Bone marrow smear:
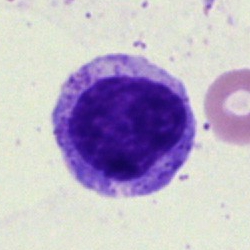

Specimen: bone marrow smear.
Cell type: myelocyte.
Lineage: myeloid.